Bone marrow smear. Image size 250×250:
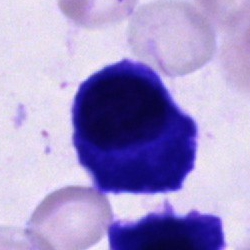 A plasma cell.